Cropped around one cell. Bone marrow aspirate smear. Image size 250×250: 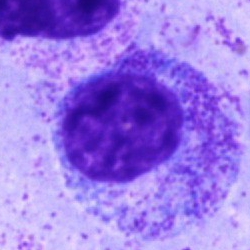Morphology — promyelocyte.